40× objective, oil immersion. Bone marrow smear — 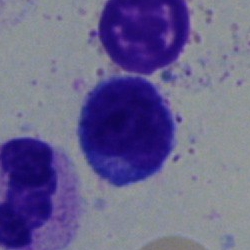 Impression → lymphocyte.